Peripheral blood film
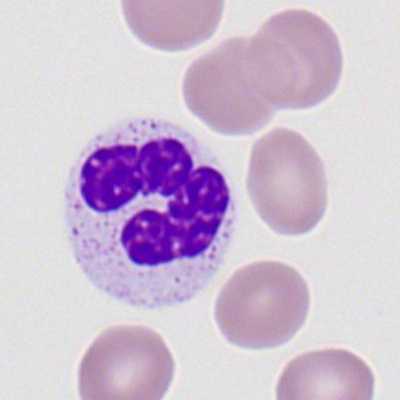 Cell — segmented neutrophil.